Bone marrow smear.
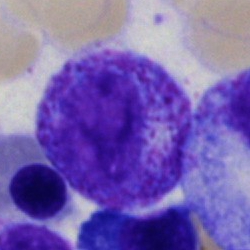

Showing a nucleated red cell.